Bone marrow aspirate smear:
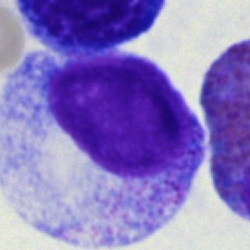 Classification: promyelocyte.